Bone marrow aspirate smear; Pappenheim-stained:
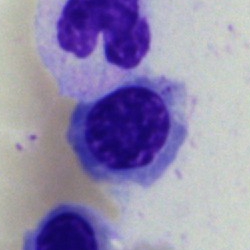
Morphology consistent with a normoblast.